Bone marrow aspirate smear.
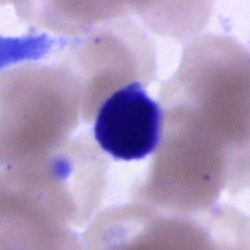 This is an unidentifiable cell.